Bone marrow aspirate smear
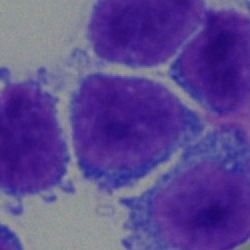
Classification — lymphocyte.